Bone marrow aspirate smear
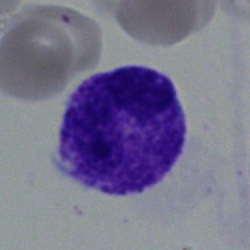Q: Identify the cell.
A: Band neutrophil.